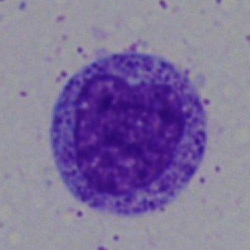
Bone marrow aspirate smear, cell at the center — myelocyte.